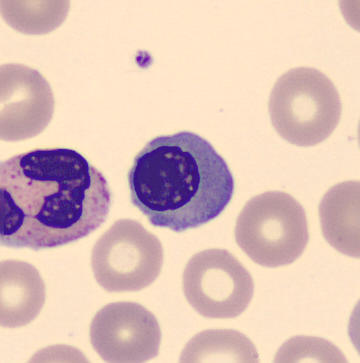Morphology → nucleated red cell.